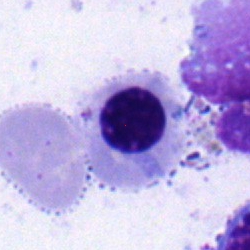

Showing a normoblast.